Bone marrow smear.
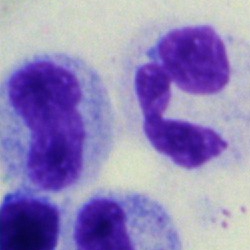
Cell: neutrophil (segmented).